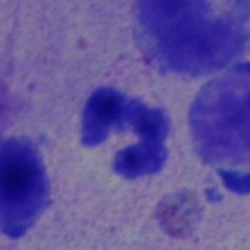 Q: Identify the cell.
A: It is a segmented neutrophil.